Bone marrow aspirate smear; single-cell crop — 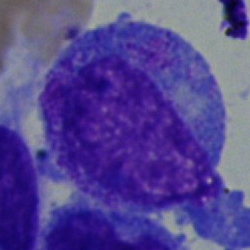Specimen: bone marrow smear.
Classification: progranulocyte.
Lineage: myeloid.